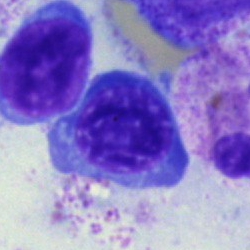Morphological class: nucleated red blood cell.